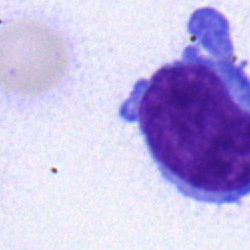
The morphological class is lymphocyte.